250×250 px; bone marrow aspirate smear: 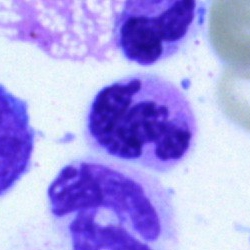 Specimen: bone marrow smear.
Cell: polymorphonuclear neutrophil.
Lineage: myeloid.